Bone marrow smear: 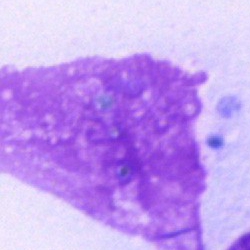
Q: What is shown here?
A: It is an artefact.